Bone marrow aspirate smear
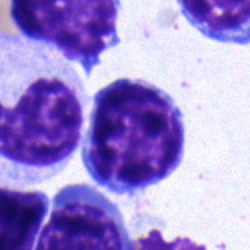
{"cell_type": "lymphocyte", "lineage": "lymphoid"}